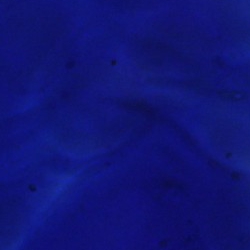
Morphology — artefact.